May-Grünwald-Giemsa/Pappenheim stain. Bone marrow aspirate smear — 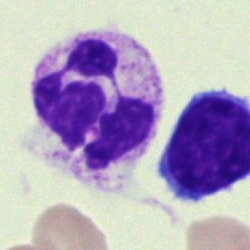 Cell type — polymorphonuclear neutrophil.